Bone marrow smear; 250×250 px
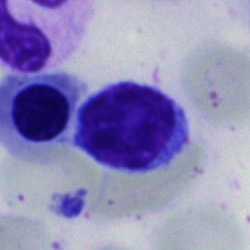

Specimen: bone marrow smear.
Classification: lymphocyte.
Lineage: lymphoid.